Bone marrow aspirate smear
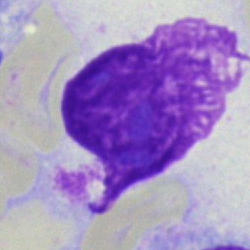 Cell at the center identified as an artifact.